Bone marrow smear.
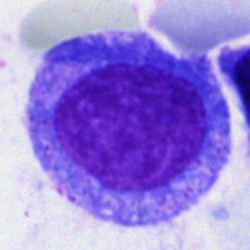
Specimen: bone marrow smear.
Morphological class: blast.